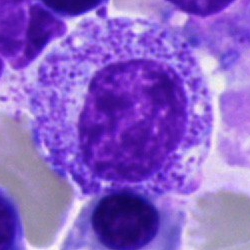
Specimen: bone marrow smear.
Cell type: myelocyte.